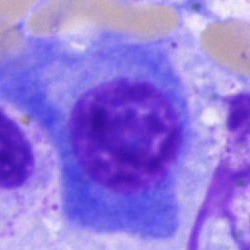{"cell_type": "plasma cell", "lineage": "lymphoid"}